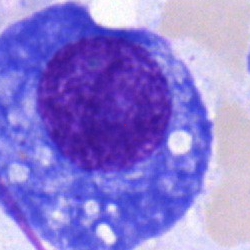
Morphological class = plasma cell.